Bone marrow aspirate smear: 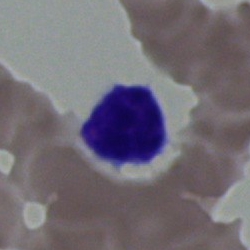Specimen: bone marrow aspirate smear.
Cell: lymphocyte.
Lineage: lymphoid.